Bone marrow smear.
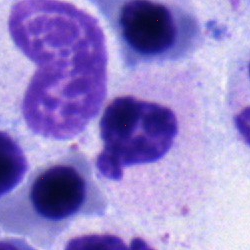
The classification is segmented neutrophil.